Bone marrow smear.
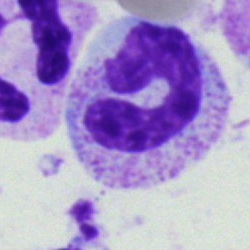Showing a stab cell.